Bone marrow aspirate smear — 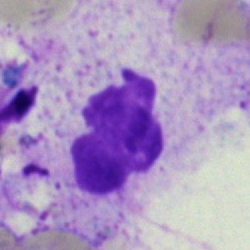Cell type: artifact.